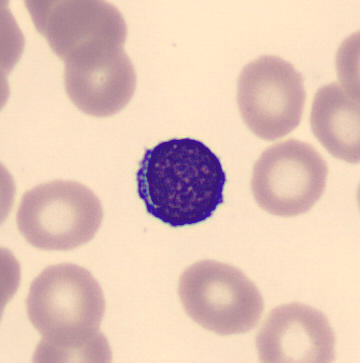

Lymphocyte.

Preparation: Peripheral blood film; CellaVision DM96 digital cell image; single-cell crop.